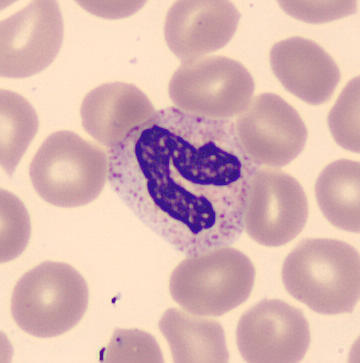

Morphological class: neutrophil (segmented).